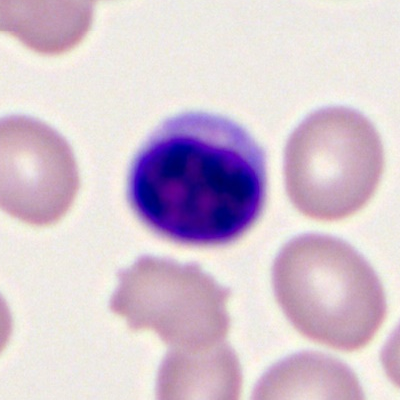

A lymphocyte on a peripheral blood smear.